Bone marrow aspirate smear. Single-cell crop:
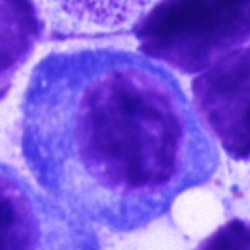The morphological class is plasma cell.